Bone marrow smear
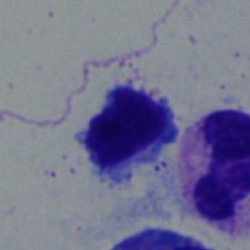
Specimen: bone marrow aspirate smear.
Cell type: lymphocyte.
Lineage: lymphoid.